Cropped around one cell; bone marrow aspirate smear; 250 by 250 pixels.
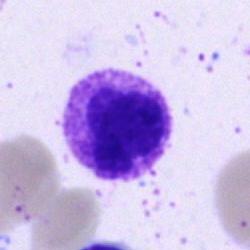

Q: What is shown here?
A: A basophil.